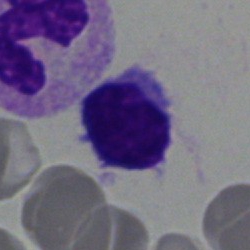
Q: What type of cell is this?
A: This is a lymphocyte.